Peripheral blood smear
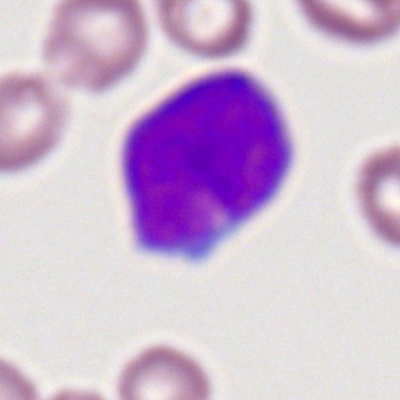
The cell is myeloblast.